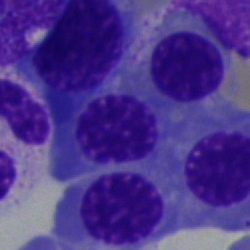Cell — nucleated red blood cell.